Bone marrow smear
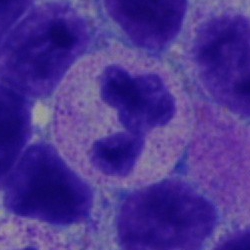

Cell: polymorphonuclear neutrophil.